40× objective, oil immersion. Bone marrow smear — 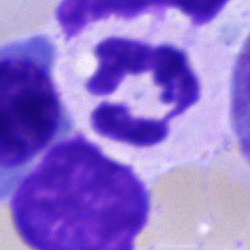
Segmented neutrophil.